Imaged on a CellaVision DM96 analyser; 360 by 363 pixels; peripheral blood smear:
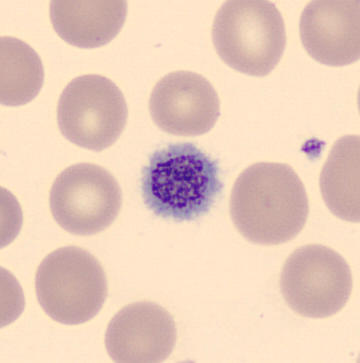 The cell type is thrombocyte.